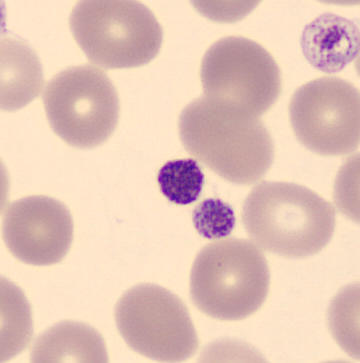
Morphology — platelet (thrombocyte).